Bone marrow smear.
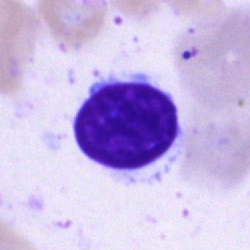 Showing a lymphocyte.